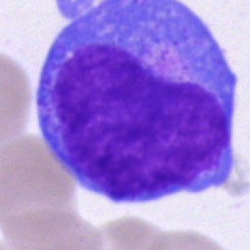The cell type is blast.